250×250 · bone marrow smear · brightfield microscopy, 40× oil immersion: 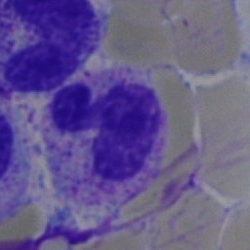 Cell = polymorphonuclear neutrophil.